Bone marrow smear. Image size 250×250:
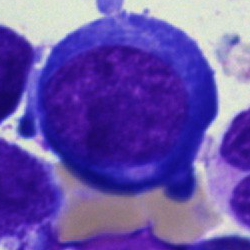
Specimen: bone marrow aspirate smear.
Classification: proerythroblast.
Lineage: erythroid.